250 by 250 pixels. Bone marrow smear
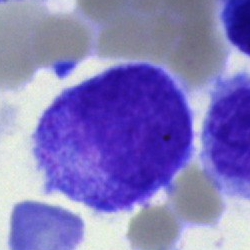 Morphology consistent with a promyelocyte.